Bone marrow smear: 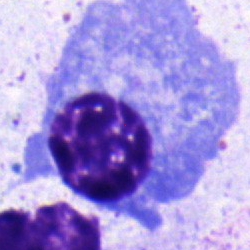Cell type — plasmacyte.